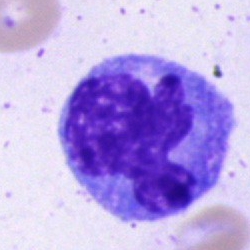

Bone marrow smear showing a monocyte.